Bone marrow smear; Pappenheim-stained; 40× oil immersion.
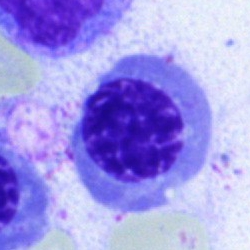

Morphology consistent with a nucleated red blood cell.